Bone marrow smear:
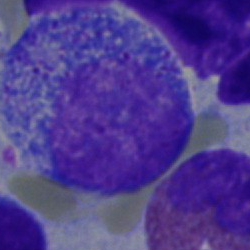
Morphological class: progranulocyte.